Bone marrow smear. May-Grünwald-Giemsa/Pappenheim stain.
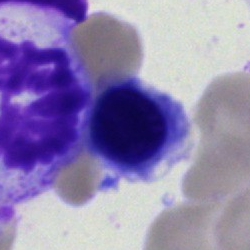 Morphology → nucleated red blood cell.